Bone marrow aspirate smear.
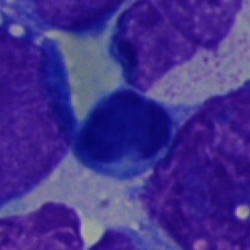

Cell — lymphocyte.